Bone marrow aspirate smear.
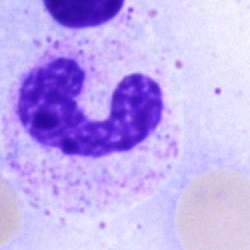

Morphology — band neutrophil.